Bone marrow smear. 250 by 250 pixels. Cropped around one cell.
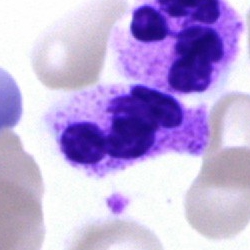 Cell type = neutrophil (segmented).